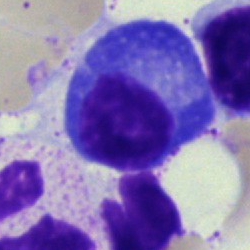 Single-cell crop from a bone marrow smear: plasmacyte.